Bone marrow smear.
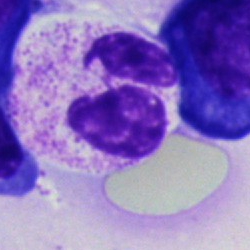 The cell shown is a neutrophil (segmented).